Bone marrow aspirate smear
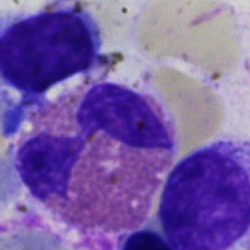
An eosinophilic granulocyte.